Bone marrow aspirate smear; 250×250 px:
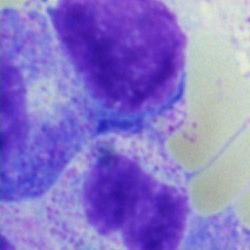Unidentifiable cell.